Bone marrow smear: 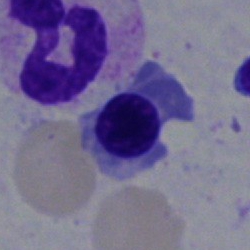
A nucleated red blood cell.